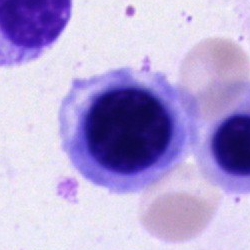
Normoblast.